Bone marrow aspirate smear: 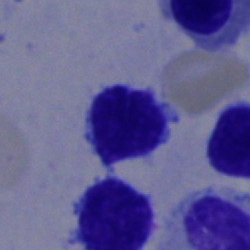

This is a lymphocyte.